Bone marrow smear · MGG-stained:
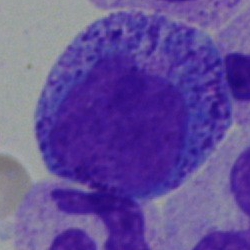
The cell shown is a progranulocyte.